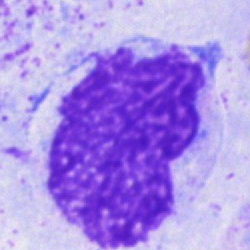 Specimen: bone marrow aspirate smear.
Cell: artefact.